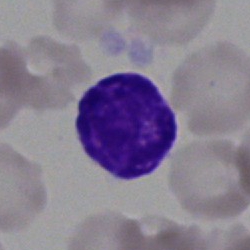

A lymphocyte.